40× objective, oil immersion. Bone marrow aspirate smear:
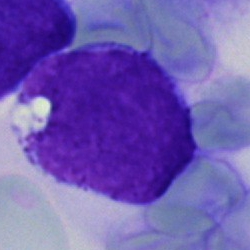 Showing a blast.